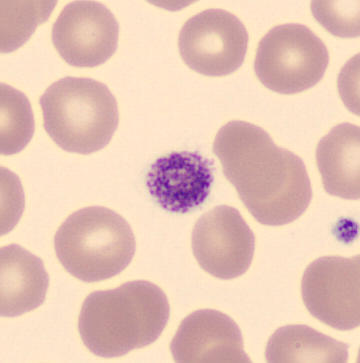

Showing a thrombocyte.
Peripheral blood film.